Bone marrow smear. 250 by 250 pixels:
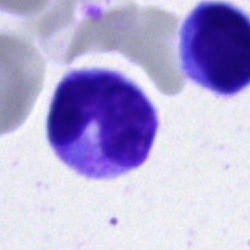 Specimen: bone marrow aspirate smear.
Classification: stab cell.